250×250 px; brightfield, 40× oil-immersion objective; bone marrow smear — 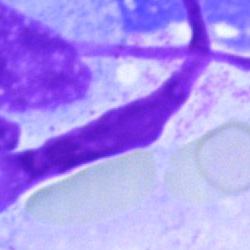
Specimen: bone marrow smear.
Cell type: artefact.